Cropped around one cell. Bone marrow smear: 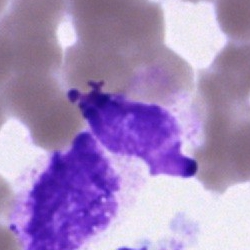

Specimen: bone marrow smear.
Classification: artifact.